Bone marrow smear:
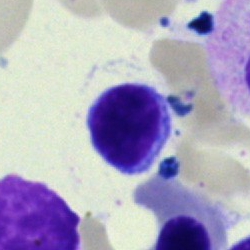Lymphocyte.